Bone marrow smear · brightfield microscopy, 40× oil immersion: 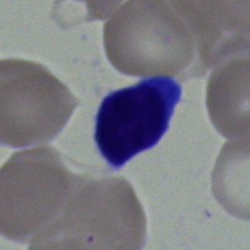 Q: What type of cell is this?
A: It is a lymphocyte.